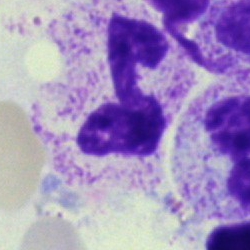
The cell shown is a neutrophil (segmented).